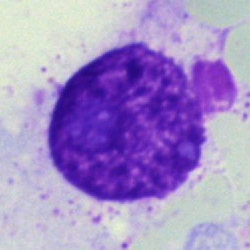
The cell shown is an artifact.